Bone marrow aspirate smear
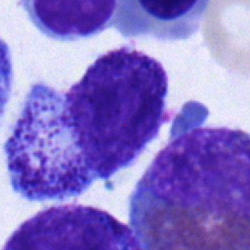Q: What is the morphological classification of this cell?
A: It is a myelocyte.